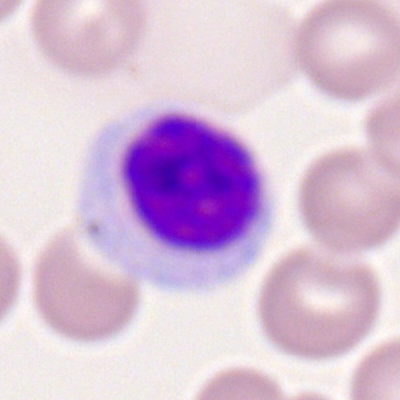Cell at the center identified as a lymphocyte.